Peripheral blood film:
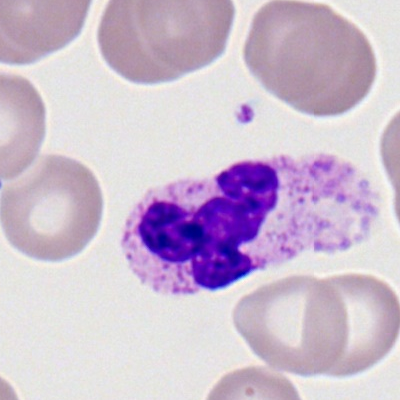 This is a polymorphonuclear neutrophil.